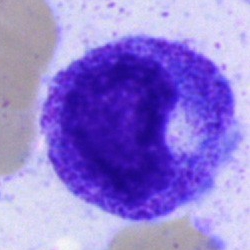
Showing a progranulocyte.